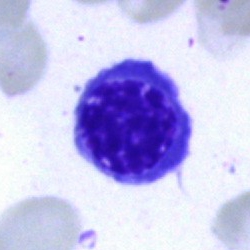
Single-cell crop from a bone marrow smear: erythroblast.